Bone marrow aspirate smear.
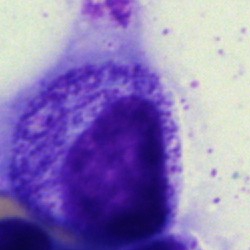Q: What is shown here?
A: Myelocyte.